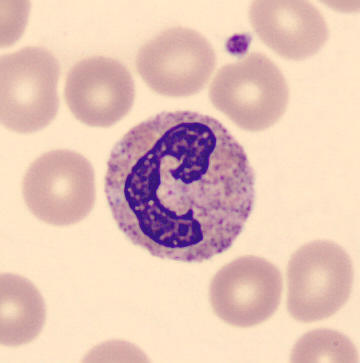 Q: What is the morphological classification of this cell?
A: It is a band neutrophil.